Brightfield, 40× oil-immersion objective · bone marrow smear · 250×250:
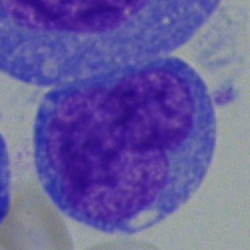 This is a blast.